Peripheral blood film. 100× oil immersion, 14.14 px/µm
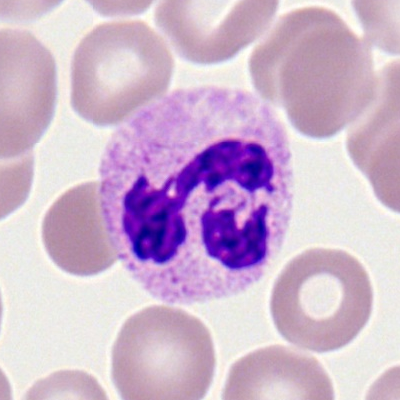
Q: What cell is this?
A: This is a polymorphonuclear neutrophil.